Bone marrow aspirate smear — 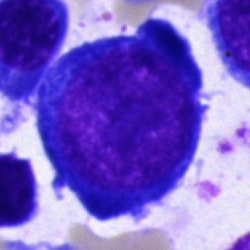Morphology — pronormoblast.